Bone marrow smear: 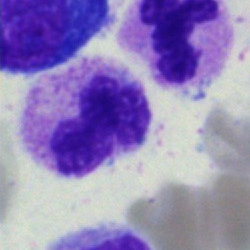Cell type — neutrophil (segmented).